Peripheral blood smear: 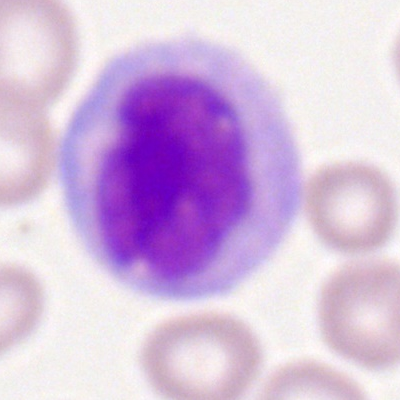Morphology consistent with a monocyte.